Peripheral blood film — 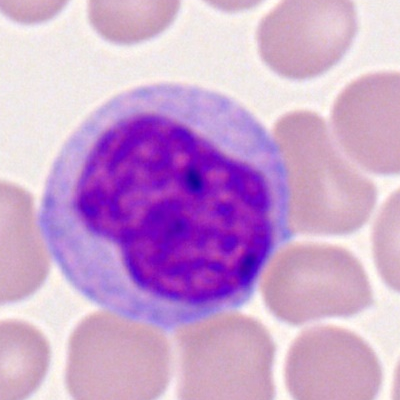

Impression — monocyte.